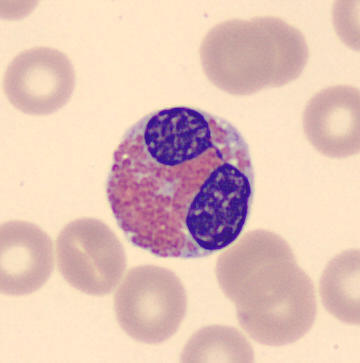 Eosinophilic granulocyte.

Image: Peripheral blood smear.